Cropped around one cell; bone marrow aspirate smear
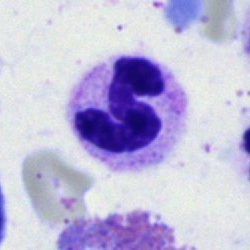

Cell = neutrophil (segmented).